Bone marrow aspirate smear.
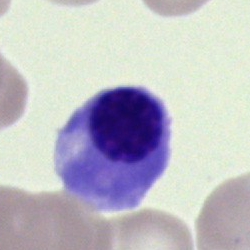

{"cell_type": "normoblast"}